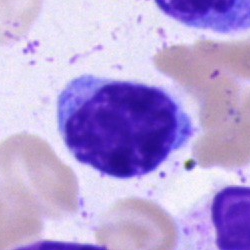
Classification = lymphocyte.